Bone marrow aspirate smear. May-Grünwald-Giemsa/Pappenheim stain — 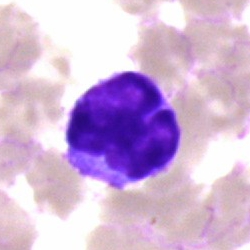Q: What is shown here?
A: It is a lymphocyte.